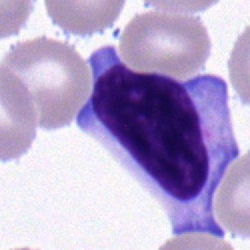

Cell type: lymphocyte.